Bone marrow aspirate smear:
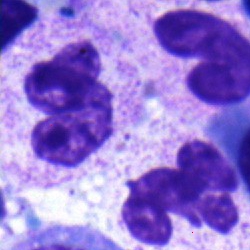
Cell type: stab cell.